Bone marrow aspirate smear · May-Grünwald-Giemsa stain.
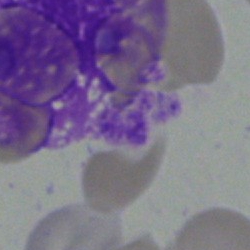 {"cell_type": "artifact"}